Image size 250×250 · bone marrow smear · field centered on one cell:
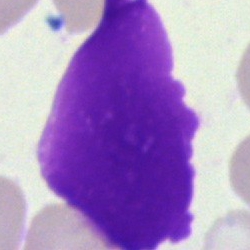
An artifact.